Bone marrow aspirate smear · brightfield, 40× oil-immersion objective.
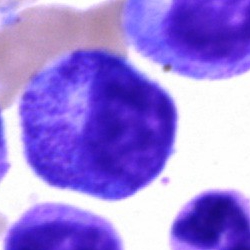The cell shown is a promyelocyte.